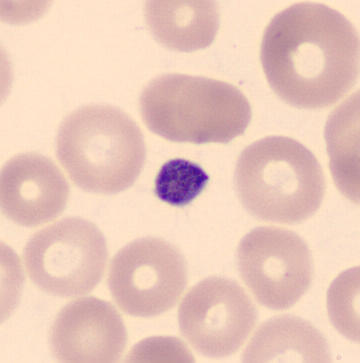 Acquisition: MGG-stained · peripheral blood film.

The cell type is thrombocyte.